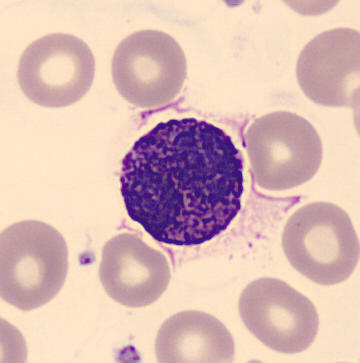
Impression — basophilic granulocyte.